Pappenheim-stained · bone marrow smear · cell of interest centered in the field.
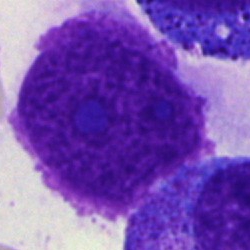
Artifact.